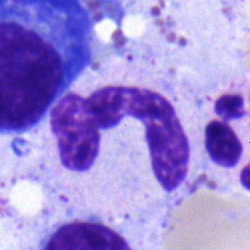 The cell shown is a segmented neutrophil.